Peripheral blood film:
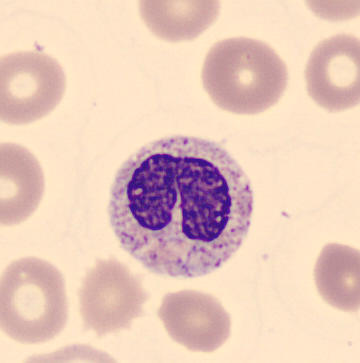Q: What cell is this?
A: A neutrophil (band).